Bone marrow smear:
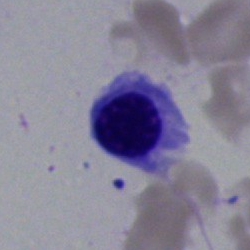

Q: What is the morphological classification of this cell?
A: It is a nucleated red cell.